Bone marrow smear; MGG-stained
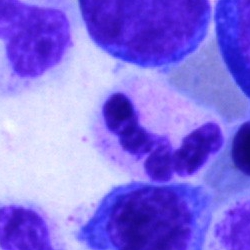Classification — polymorphonuclear neutrophil.